Peripheral blood film; image size 400×400; Romanowsky-stained: 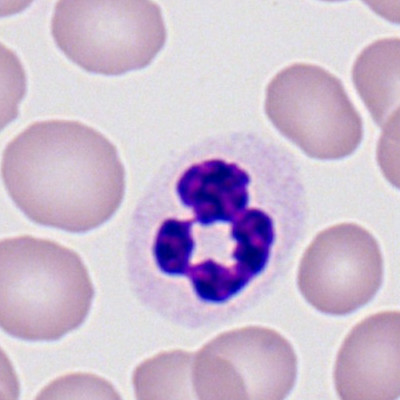 Morphology consistent with a segmented neutrophil.